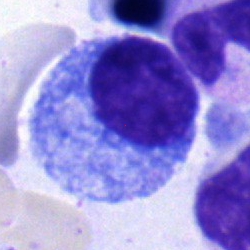
Cell — promyelocyte.